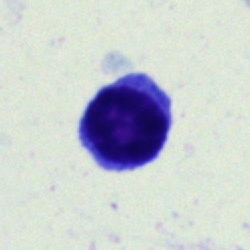

Cell at the center identified as a lymphocyte.